Bone marrow aspirate smear.
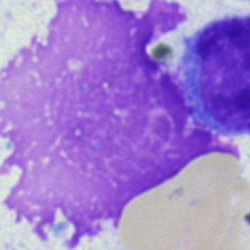
Impression → artifact.